Bone marrow smear:
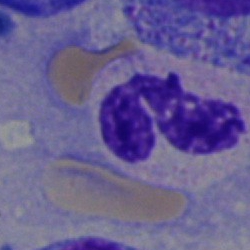

The cell type is polymorphonuclear neutrophil.